Cell of interest centered in the field · bone marrow aspirate smear:
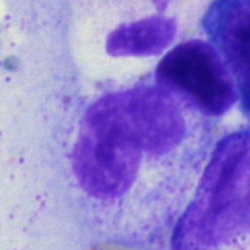

Q: Which cell type is shown here?
A: Band neutrophil.